Bone marrow aspirate smear. Brightfield microscopy, 40× oil immersion
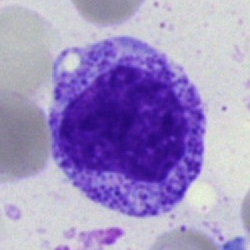

Showing a promyelocyte.